40× objective, oil immersion; bone marrow smear:
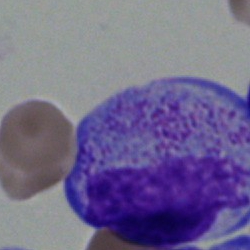 The cell is myelocyte.